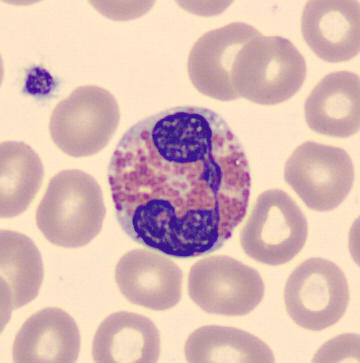 May-Grünwald-Giemsa-stained. 360×363. Peripheral blood smear.

The cell shown is an eosinophilic granulocyte.